Bone marrow smear; single-cell crop; May-Grünwald-Giemsa stain
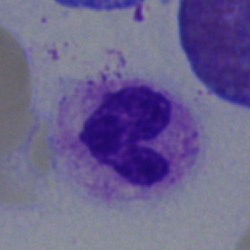
Q: Which cell type is shown here?
A: A polymorphonuclear neutrophil.